250×250. Bone marrow aspirate smear. Cropped around one cell:
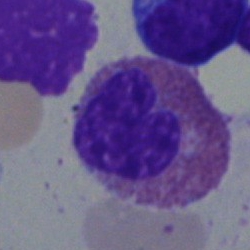
The classification is eosinophil.